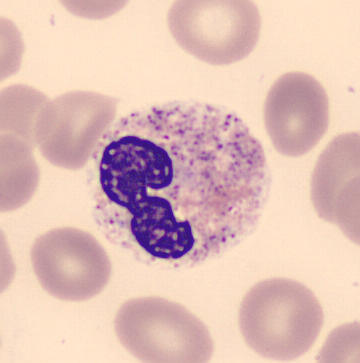Identified as a band-form neutrophil.
Image: CellaVision DM96 · peripheral blood film.